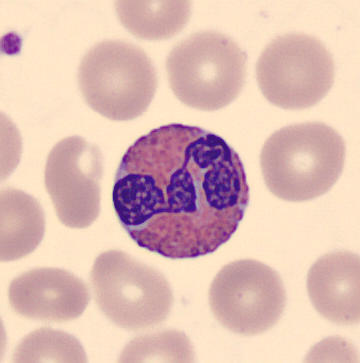
This is an eosinophilic granulocyte.